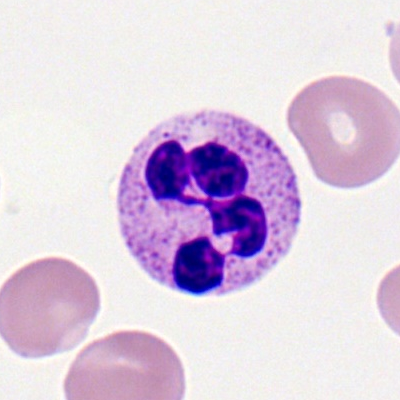 Cell — neutrophil (segmented).